250×250; bone marrow aspirate smear
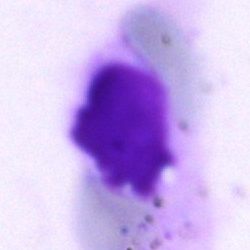 An artifact.